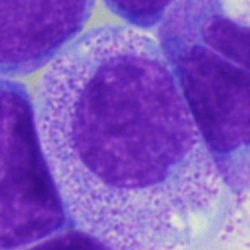Cell type: myelocyte.